Bone marrow smear:
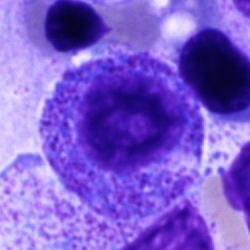

Specimen: bone marrow aspirate smear.
Cell type: progranulocyte.
Lineage: myeloid.